Bone marrow aspirate smear · Pappenheim-stained — 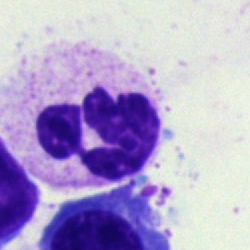
Showing a neutrophil (segmented).